Bone marrow smear; cropped around one cell.
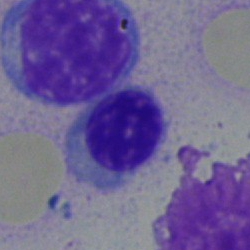 Q: What is shown here?
A: It is a normoblast.